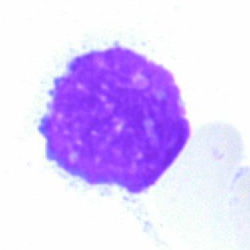 This is an artifact.